Bone marrow smear.
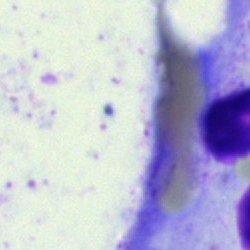 Specimen: bone marrow smear.
Classification: artefact.